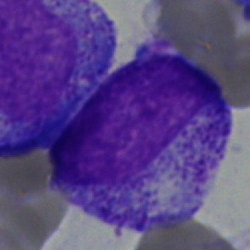A myelocyte on a bone marrow smear.